Bone marrow smear.
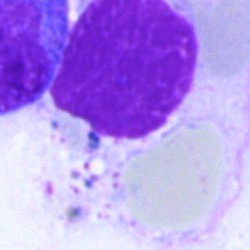Specimen: bone marrow smear.
Cell: artefact.